250×250; bone marrow aspirate smear: 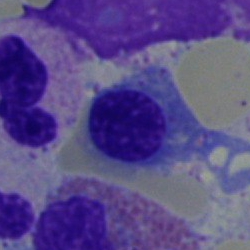 Specimen: bone marrow aspirate smear.
Cell: nucleated red cell.
Lineage: erythroid.